Bone marrow smear
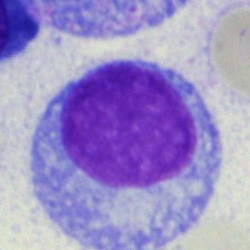

Cell — blast cell.